Single-cell crop; bone marrow smear: 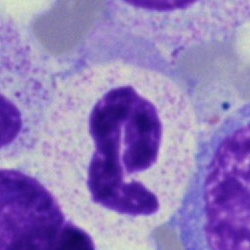 A neutrophil (segmented).